Bone marrow smear
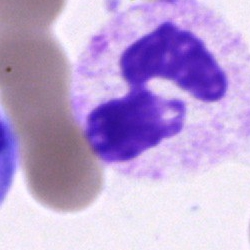 Q: Identify the cell.
A: This is a neutrophil (segmented).